Bone marrow aspirate smear — 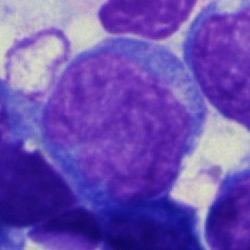Morphology → blast.